Bone marrow aspirate smear. Cropped around one cell — 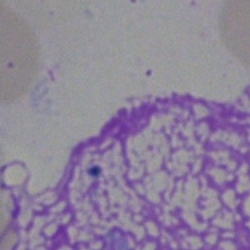Specimen: bone marrow smear.
Morphological class: artefact.